Bone marrow aspirate smear. MGG-stained — 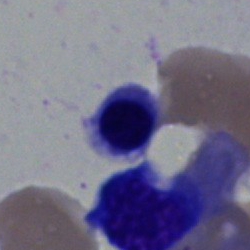A nucleated red blood cell.